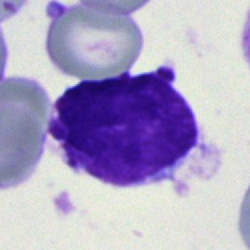

Bone marrow aspirate smear, cell at the center — blast.